Bone marrow smear · image size 250×250
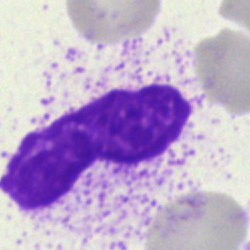

Q: Which cell type is shown here?
A: A neutrophil (band).